Bone marrow aspirate smear — 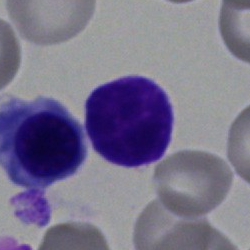
Q: What cell is this?
A: A lymphocyte.